250×250 px; bone marrow aspirate smear: 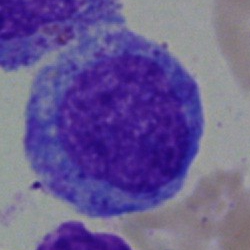
Q: What is the morphological classification of this cell?
A: This is a promyelocyte.